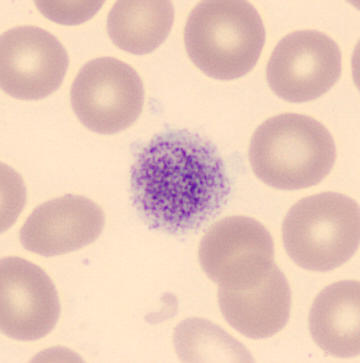 Specimen: peripheral blood smear.
Classification: thrombocyte.
Image: Imaged on a CellaVision DM96 analyser.